Bone marrow aspirate smear — 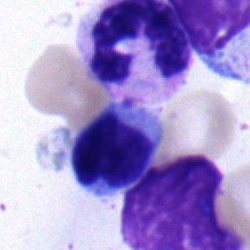

Showing a lymphocyte.